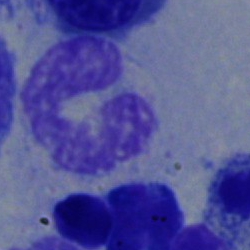
Showing a neutrophil (band).